Bone marrow aspirate smear; cropped around one cell: 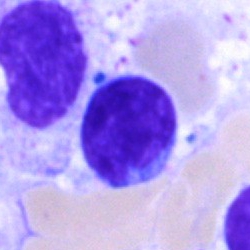The morphological class is lymphocyte.